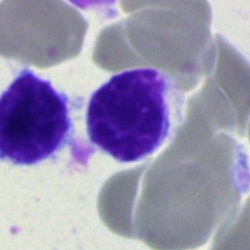
Single-cell crop from a bone marrow smear: lymphocyte.